Bone marrow aspirate smear; field centered on one cell
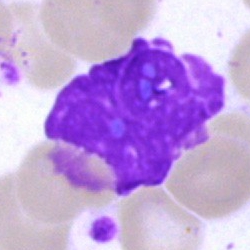
The morphological class is artefact.